May-Grünwald-Giemsa stain. Bone marrow aspirate smear:
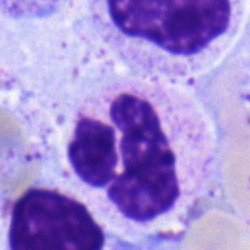 Specimen: bone marrow smear.
Morphological class: segmented neutrophil.